Bone marrow smear
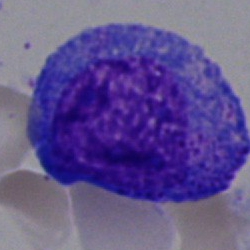

Showing a progranulocyte.